Bone marrow smear:
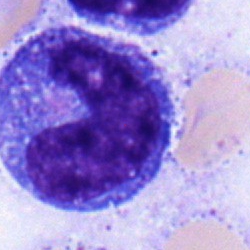
Monocyte.